Bone marrow aspirate smear.
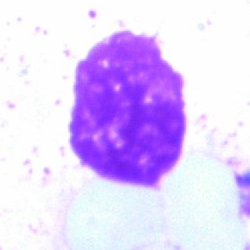

Q: What is shown here?
A: It is an artifact.